250×250 px; bone marrow smear; cell of interest centered in the field: 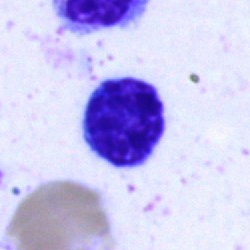Cell type — lymphocyte.